40× oil immersion. May-Grünwald-Giemsa/Pappenheim stain. Bone marrow aspirate smear.
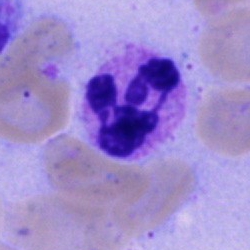
Morphology consistent with a neutrophil (segmented).